Bone marrow smear — 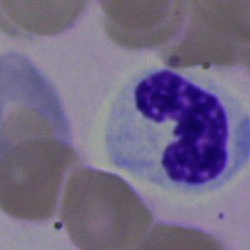 Q: What is shown here?
A: It is a neutrophil (segmented).